Bone marrow smear; 250×250: 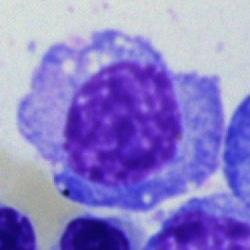Morphology → plasma cell.